Bone marrow aspirate smear: 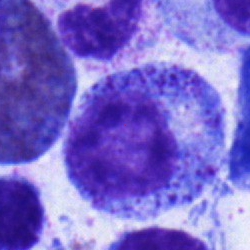Impression — myelocyte.